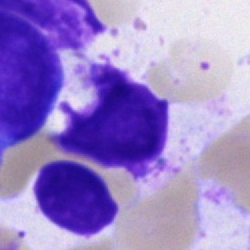
Showing an artifact.